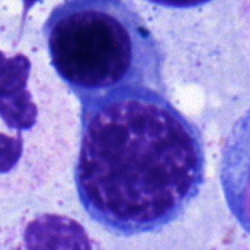

Single-cell crop from a bone marrow smear: erythroblast.